Bone marrow smear — 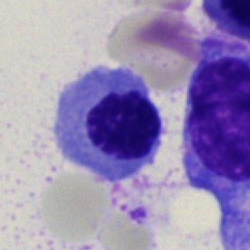

Cell type — nucleated red cell.